250×250. Bone marrow smear: 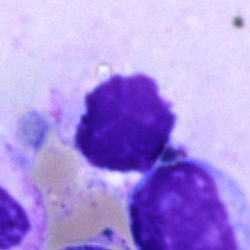 Impression — artefact.